100× oil immersion, 14.14 px/µm; peripheral blood film:
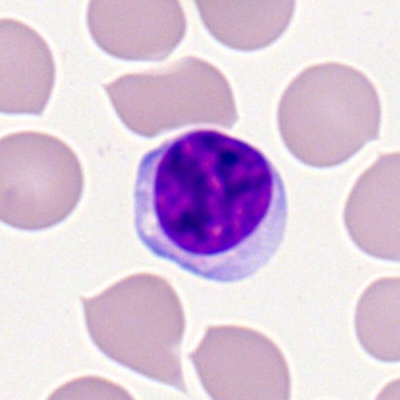

Cell: lymphocyte.